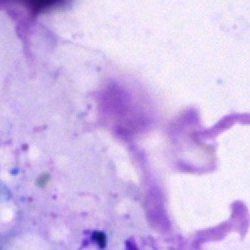 Morphological class — artefact.